Bone marrow smear — 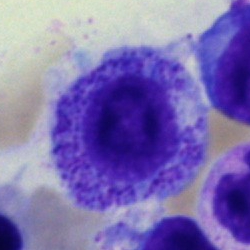
Cell at the center identified as a myelocyte.